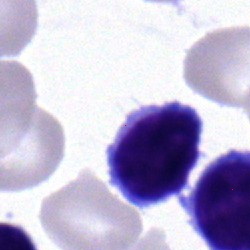This is a lymphocyte.